Bone marrow aspirate smear.
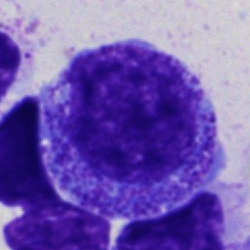 A progranulocyte.